Cell of interest centered in the field; bone marrow smear: 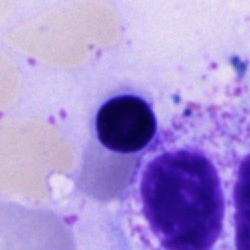Morphology → unidentifiable cell.